Peripheral blood smear. 100× oil immersion, 14.14 px/µm
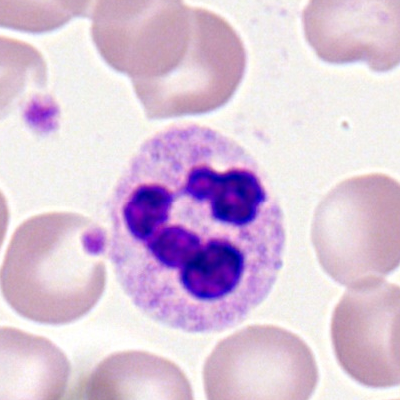

Morphology consistent with a segmented neutrophil.